40× oil immersion. Bone marrow aspirate smear:
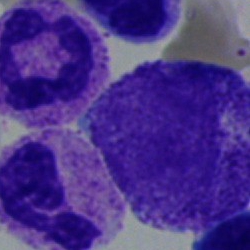Cell type = promyelocyte.